Bone marrow aspirate smear: 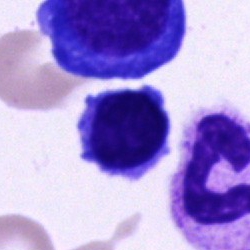A lymphocyte.